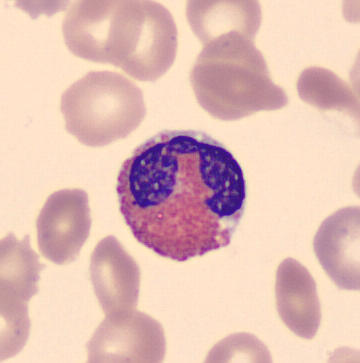Q: What cell is this?
A: This is an eosinophilic granulocyte.

Preparation: May-Grünwald-Giemsa-stained; peripheral blood smear.